Bone marrow aspirate smear; MGG-stained
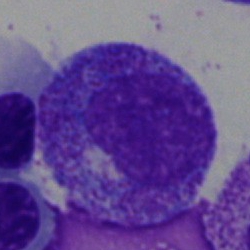This is a myelocyte.